Bone marrow smear; brightfield, 40× oil-immersion objective; Pappenheim-stained.
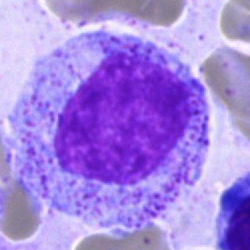 This is a progranulocyte.